Bone marrow smear — 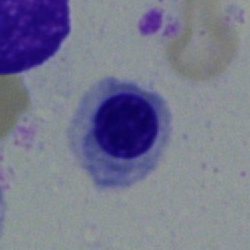

Q: Which cell type is shown here?
A: This is an erythroblast.